Bone marrow aspirate smear; Pappenheim-stained:
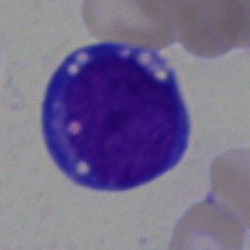 The cell shown is a blast.